Bone marrow aspirate smear; 250 by 250 pixels.
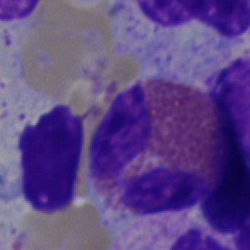
Cell type — eosinophilic granulocyte.